Brightfield microscopy, 40× oil immersion. Bone marrow aspirate smear:
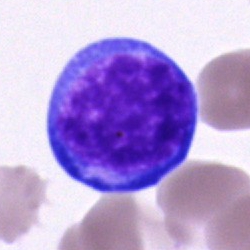 {"cell_type": "blast cell"}